Bone marrow aspirate smear — 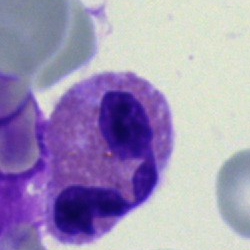
Morphology — eosinophil.